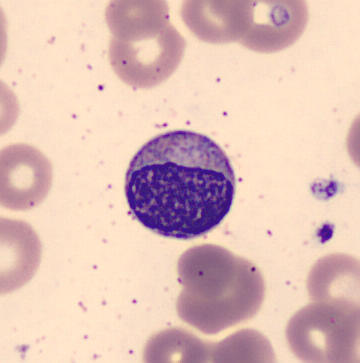Specimen: peripheral blood smear.
Cell: myelocyte.
Lineage: myeloid.